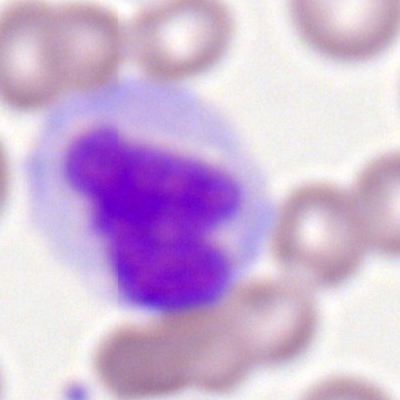 This is a monocyte.